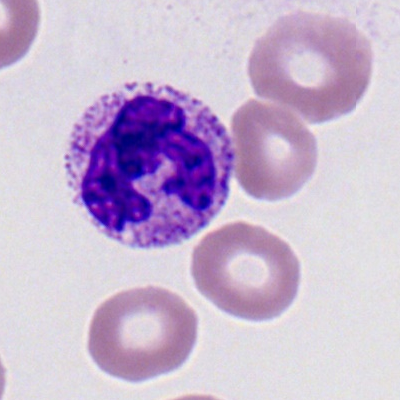 Classification = segmented neutrophil.